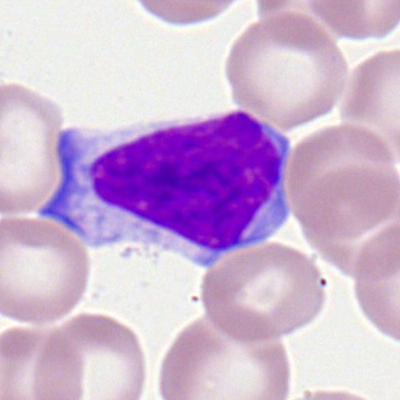

A lymphocyte.